Peripheral blood film — 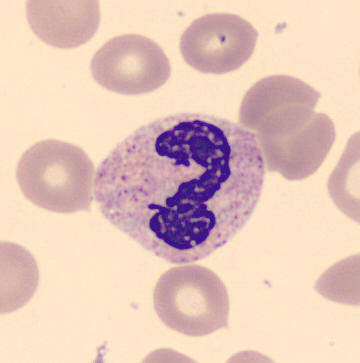
Morphological class: neutrophil (segmented).